Bone marrow aspirate smear; image size 250×250
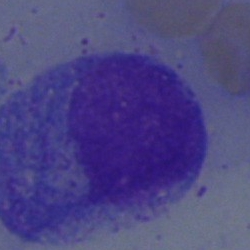
Progranulocyte.